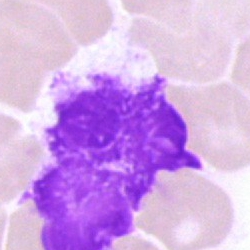
Specimen: bone marrow aspirate smear.
Cell type: artefact.